Bone marrow smear: 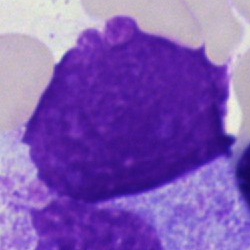

Showing an artefact.